250×250. Bone marrow smear.
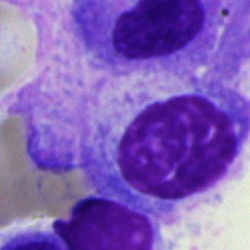

A plasmacyte.